Bone marrow smear · 40× objective, oil immersion.
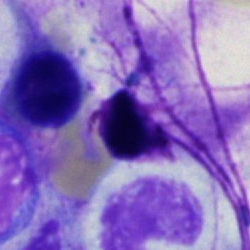
Morphological class: artefact.